May-Grünwald-Giemsa/Pappenheim stain; bone marrow smear; single-cell crop — 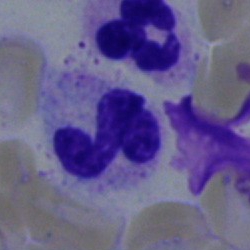
Q: What type of cell is this?
A: It is a segmented neutrophil.